250 by 250 pixels. Bone marrow aspirate smear
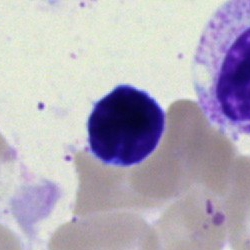

Q: What is shown here?
A: Lymphocyte.